Bone marrow aspirate smear.
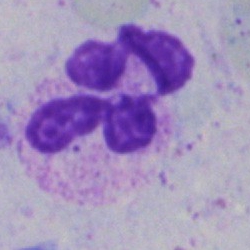
Cell at the center identified as a neutrophil (segmented).